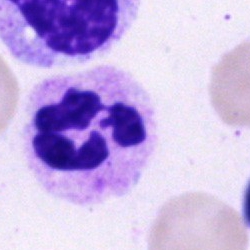

Specimen: bone marrow smear.
Cell: segmented neutrophil.